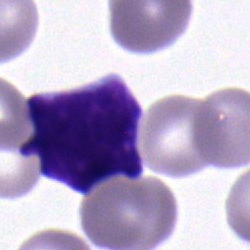 Q: Which cell type is shown here?
A: Lymphocyte.